250×250. Bone marrow smear:
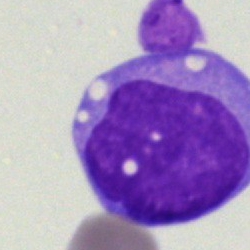Q: What is shown here?
A: Blast.